Bone marrow aspirate smear — 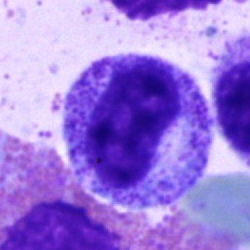
The classification is myelocyte.